Field centered on one cell. Bone marrow smear
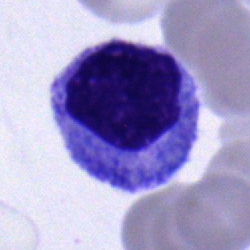

Classification = progranulocyte.